250×250 px · bone marrow smear · Pappenheim-stained — 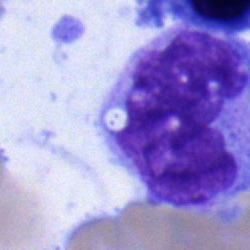 This is a monocyte.